Bone marrow smear:
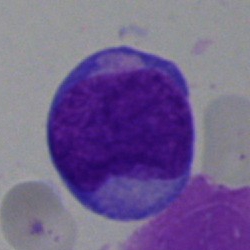
Q: What is the morphological classification of this cell?
A: It is a blast.